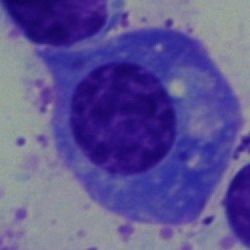

The cell shown is a plasmacyte.